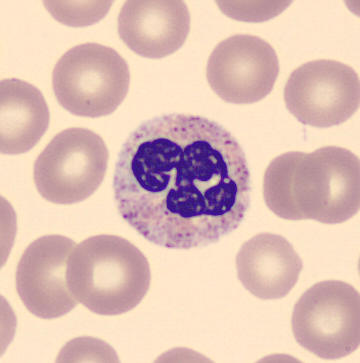 {"cell_type": "polymorphonuclear neutrophil", "lineage": "myeloid"}